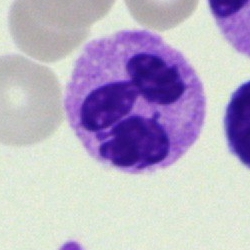
Q: Identify the cell.
A: It is a polymorphonuclear neutrophil.